Bone marrow smear:
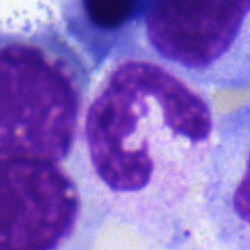

This is a polymorphonuclear neutrophil.